Bone marrow aspirate smear: 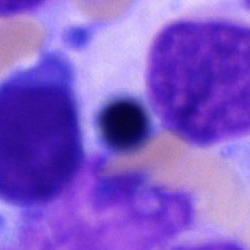 The morphological class is unidentifiable cell.